Bone marrow smear
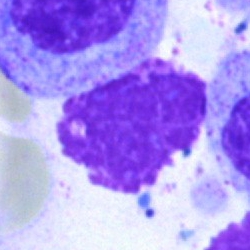 Specimen: bone marrow aspirate smear.
Cell: artefact.